Bone marrow smear · cropped around one cell · brightfield, 40× oil-immersion objective:
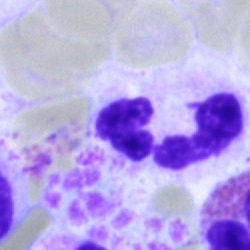

Morphological class: neutrophil (segmented).